Bone marrow aspirate smear.
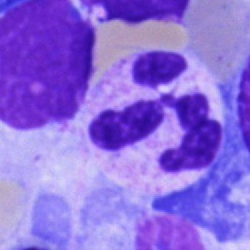A polymorphonuclear neutrophil.